250×250; bone marrow smear:
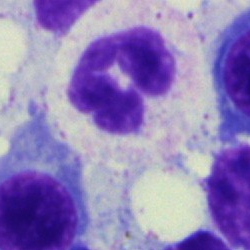 Impression → neutrophil (segmented).